MGG-stained · bone marrow smear
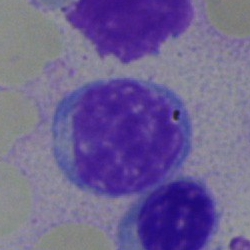
Q: What cell is this?
A: It is a lymphocyte.